Peripheral blood smear
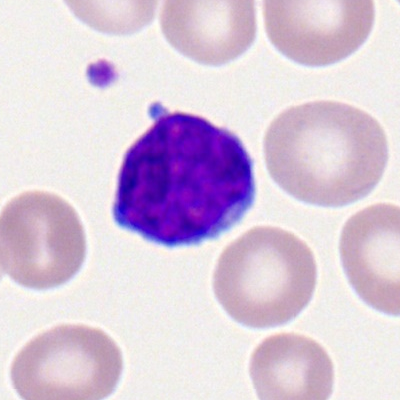
Specimen: peripheral blood film.
Cell: lymphocyte.